Bone marrow aspirate smear:
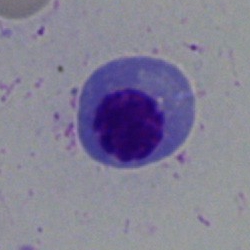

Q: Which cell type is shown here?
A: A nucleated red blood cell.